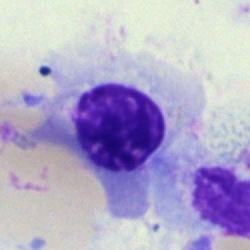
Cell type — normoblast.